Brightfield, 40× oil-immersion objective. Bone marrow smear: 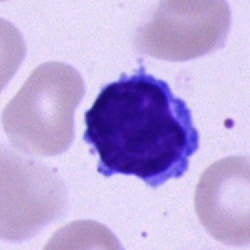

{"cell_type": "lymphocyte"}